Bone marrow aspirate smear · 250×250 px
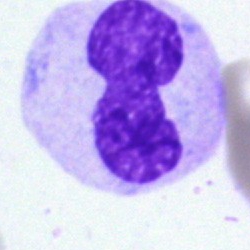

Showing a band neutrophil.